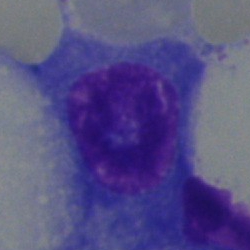
{"cell_type": "plasmacyte", "lineage": "lymphoid"}